Bone marrow aspirate smear.
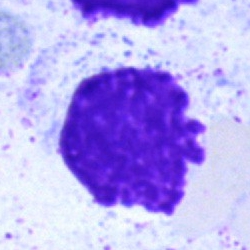
An artifact.